Brightfield, 40× oil-immersion objective; bone marrow smear — 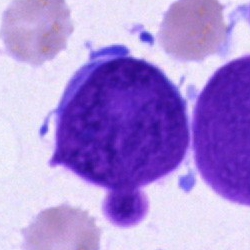Cell — blast cell.